Cell of interest centered in the field; bone marrow smear — 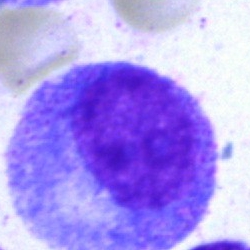 Morphology consistent with a progranulocyte.